Bone marrow smear.
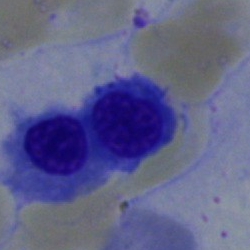Morphology consistent with a nucleated red blood cell.